Bone marrow aspirate smear — 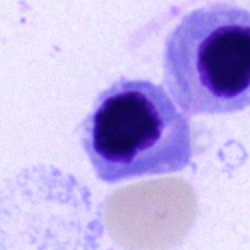Impression → erythroblast.